Bone marrow aspirate smear: 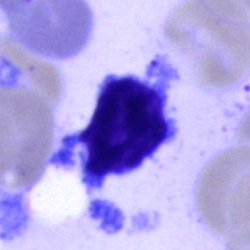
Q: What is the morphological classification of this cell?
A: Lymphocyte.